Bone marrow aspirate smear.
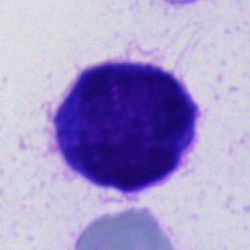Showing an unidentifiable cell.